250 by 250 pixels. Bone marrow smear:
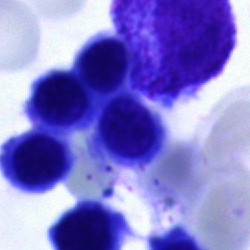This is a nucleated red cell.